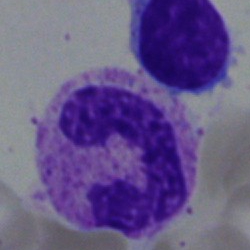Cell = band-form neutrophil.